Peripheral blood film:
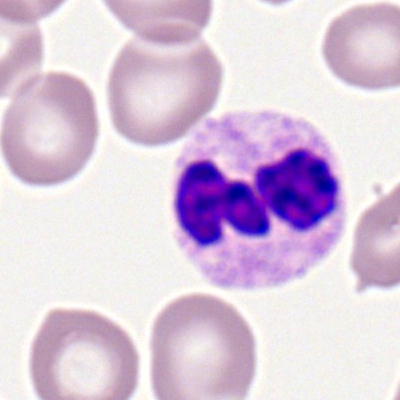This is a segmented neutrophil.